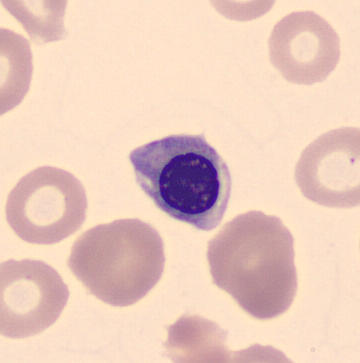

Peripheral blood smear.
Q: Which cell type is shown here?
A: Normoblast.